May-Grünwald-Giemsa stain; 40× oil immersion; bone marrow aspirate smear.
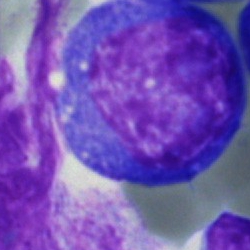
The cell shown is a blast.